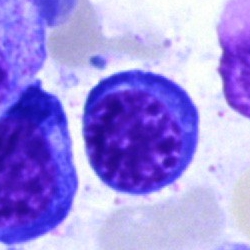Normoblast.